Bone marrow aspirate smear. May-Grünwald-Giemsa stain.
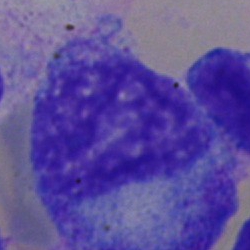
Morphology → promyelocyte.